250 by 250 pixels. Bone marrow smear — 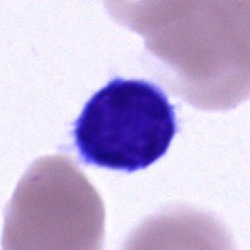

Q: Identify the cell.
A: This is a lymphocyte.